Bone marrow smear; May-Grünwald-Giemsa/Pappenheim stain: 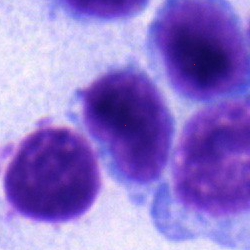Showing a lymphocyte.